Pappenheim-stained. Bone marrow smear. 250 by 250 pixels.
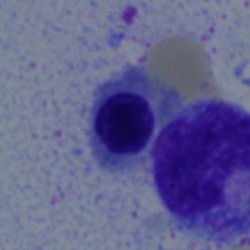
The classification is nucleated red cell.